Pappenheim-stained. Bone marrow smear: 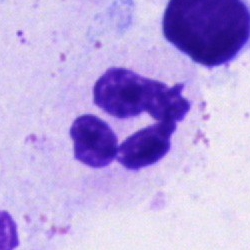
Q: What type of cell is this?
A: It is a polymorphonuclear neutrophil.